Bone marrow smear
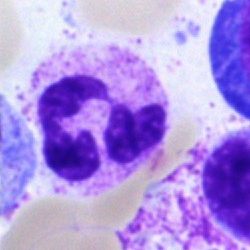

Classification = neutrophil (segmented).